Bone marrow smear; MGG-stained.
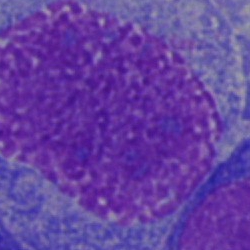

Specimen: bone marrow aspirate smear.
Cell: blast.